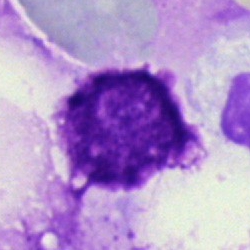Morphological class: artefact.